Bone marrow smear · cell of interest centered in the field
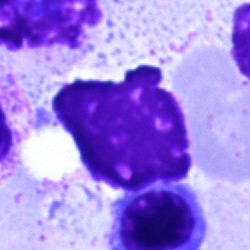

Cell type — artifact.